250×250 px. Pappenheim-stained. Bone marrow aspirate smear: 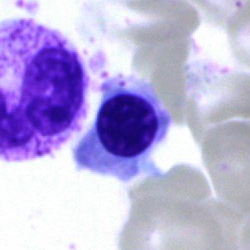Showing a nucleated red blood cell.